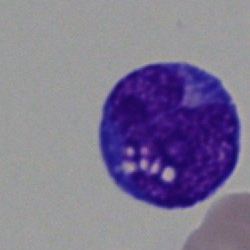
A blast on a bone marrow smear.